Bone marrow smear; 250×250; cell of interest centered in the field
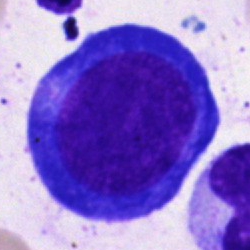Cell at the center identified as a pronormoblast.